Peripheral blood film: 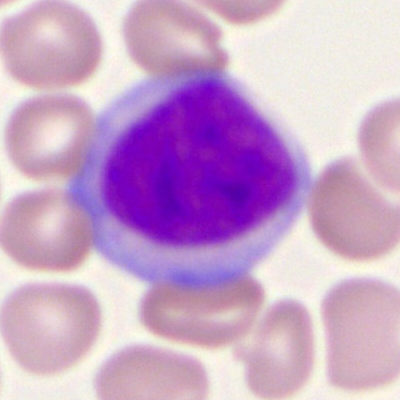
Morphology → myeloid blast.